Bone marrow aspirate smear. Brightfield microscopy, 40× oil immersion.
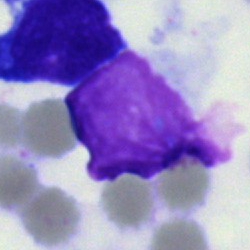Classification — artifact.